Bone marrow smear.
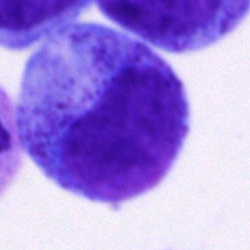Cell at the center identified as a promyelocyte.